250×250 px; bone marrow aspirate smear:
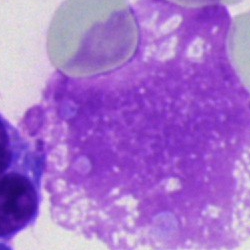 Specimen: bone marrow smear.
Cell type: artefact.